Image size 250×250. Bone marrow smear: 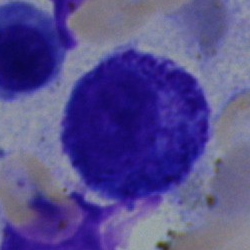

Showing a progranulocyte.